Bone marrow aspirate smear:
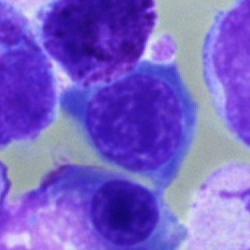A normoblast.